250×250 px; cropped around one cell; bone marrow aspirate smear
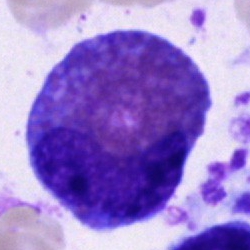
Morphology consistent with an eosinophilic granulocyte.